Bone marrow aspirate smear
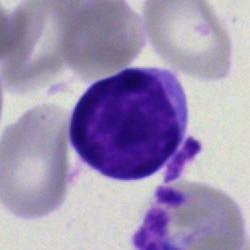 Specimen: bone marrow aspirate smear.
Morphological class: lymphocyte.